Bone marrow smear.
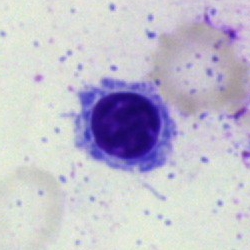
Morphological class — erythroblast.